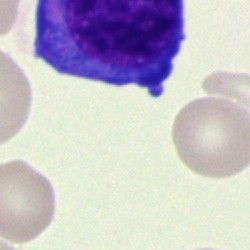

Single-cell crop from a bone marrow smear: unidentifiable cell.